Bone marrow smear — 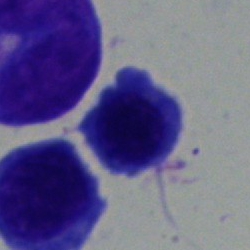
Q: What cell is this?
A: A nucleated red blood cell.